Bone marrow aspirate smear.
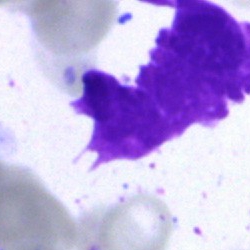{"cell_type": "artefact"}